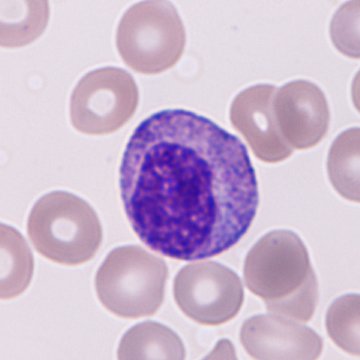Specimen: peripheral blood film.
Cell type: immature granulocyte (promyelocyte, myelocyte or metamyelocyte).
Lineage: myeloid.